Bone marrow aspirate smear; cropped around one cell:
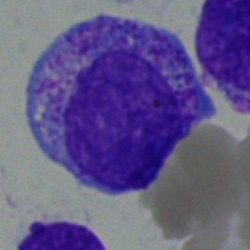

The cell type is promyelocyte.